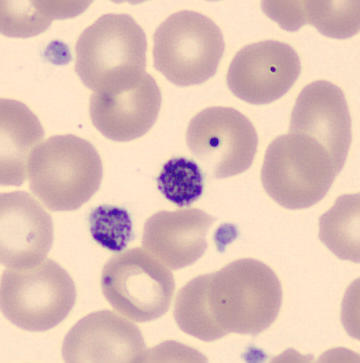
Morphological class = platelet.
Acquisition: MGG-stained; peripheral blood smear; imaged on a CellaVision DM96 analyser.